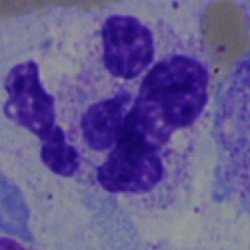
Q: Identify the cell.
A: It is a neutrophil (segmented).